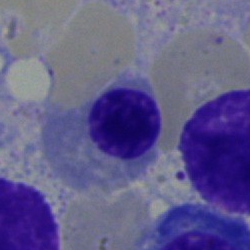

The morphological class is nucleated red cell.